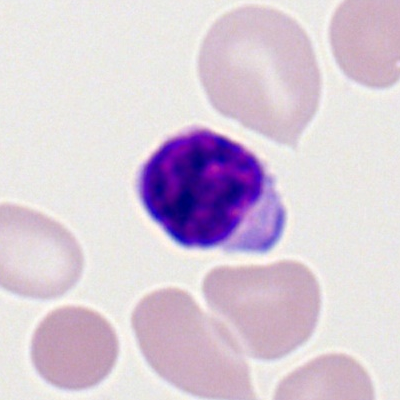 The cell type is typical lymphocyte.